Bone marrow smear:
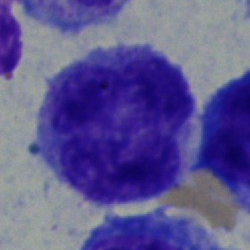
{"cell_type": "monocyte", "lineage": "myeloid"}